Bone marrow smear — 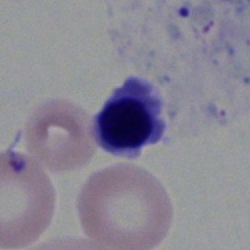

Morphology consistent with a nucleated red cell.